MGG-stained; bone marrow smear — 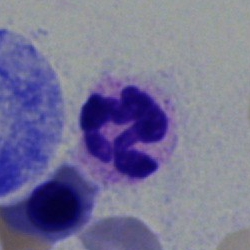 {"cell_type": "neutrophil (segmented)", "lineage": "myeloid"}